Peripheral blood smear
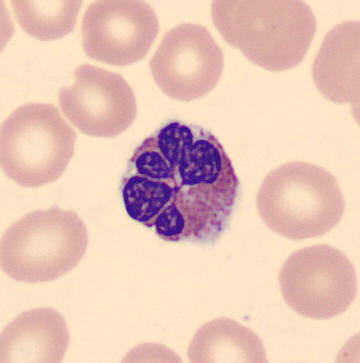Specimen: peripheral blood film.
Cell: eosinophil.